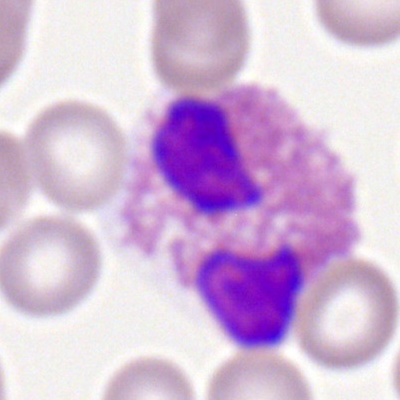

Impression — eosinophil.